Bone marrow aspirate smear · 40× oil immersion.
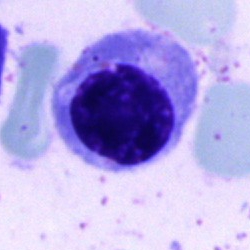

Specimen: bone marrow aspirate smear.
Cell: nucleated red blood cell.
Lineage: erythroid.